Peripheral blood film — 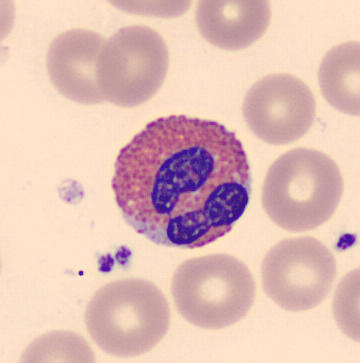

Q: Identify the cell.
A: This is an eosinophilic granulocyte.